Bone marrow aspirate smear · image size 250×250: 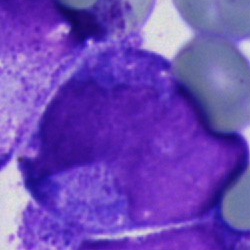

Q: What is the morphological classification of this cell?
A: It is a blast cell.